Bone marrow smear; Pappenheim-stained:
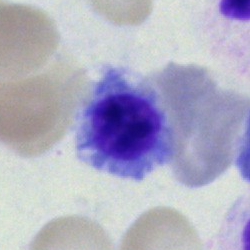 Q: Identify the cell.
A: This is a nucleated red blood cell.